May-Grünwald-Giemsa stain; bone marrow aspirate smear: 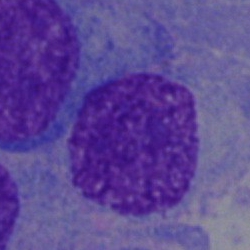

Cell: plasma cell.